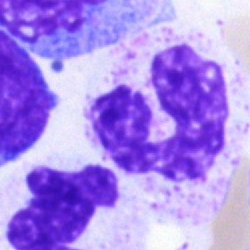A polymorphonuclear neutrophil.